Bone marrow aspirate smear · brightfield microscopy, 40× oil immersion.
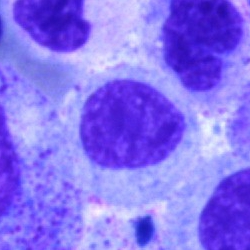 Morphology consistent with a lymphocyte.